MGG-stained · bone marrow smear: 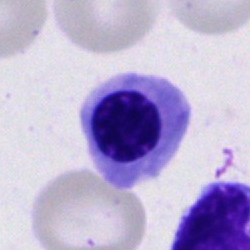

Cell: erythroblast.